Peripheral blood film: 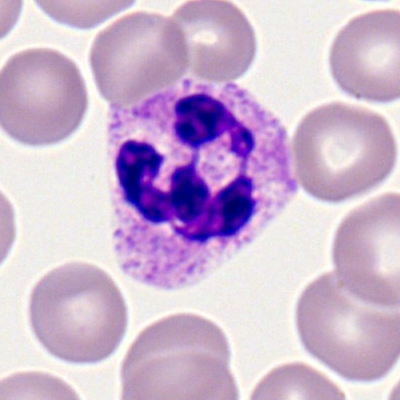

The cell is polymorphonuclear neutrophil.